100× oil immersion · image size 400×400 · peripheral blood smear: 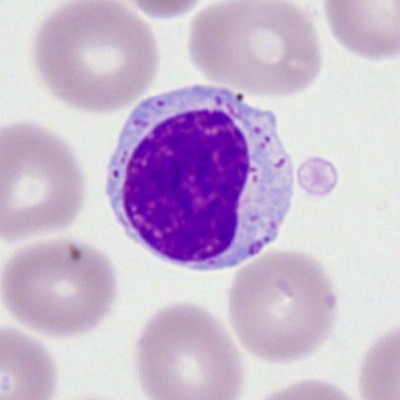Cell type = typical lymphocyte.